Bone marrow smear; single-cell crop — 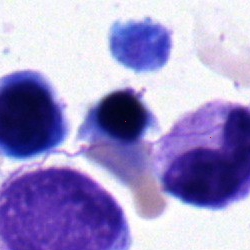 Morphology consistent with an erythroblast.